Bone marrow smear: 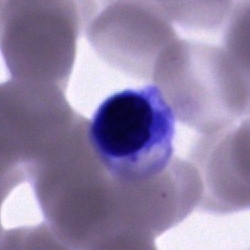 Q: Identify the cell.
A: It is an unidentifiable cell.